Peripheral blood smear:
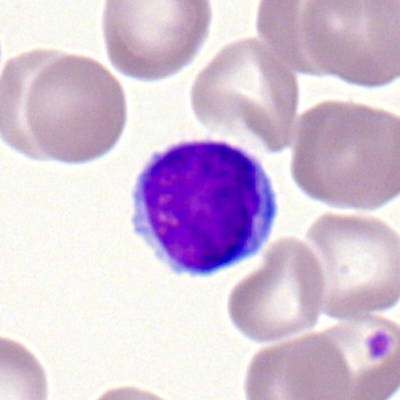
Cell type — typical lymphocyte.